Bone marrow smear — 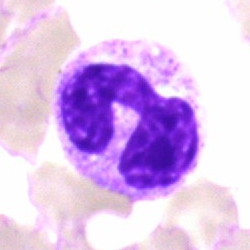
The cell shown is a segmented neutrophil.